Bone marrow smear:
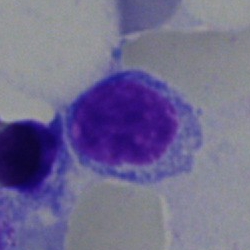 The cell shown is a lymphocyte.